Bone marrow smear · field centered on one cell:
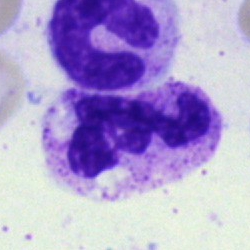
Q: What type of cell is this?
A: Segmented neutrophil.